Bone marrow smear: 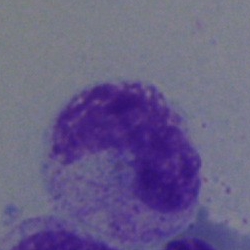This is a stab cell.